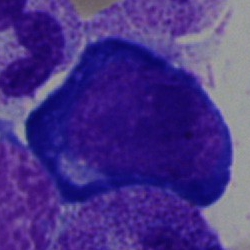 This is a proerythroblast.